Bone marrow aspirate smear — 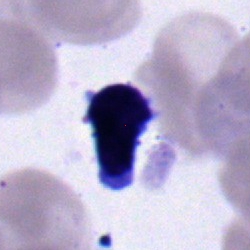
Morphology → lymphocyte.